Bone marrow smear.
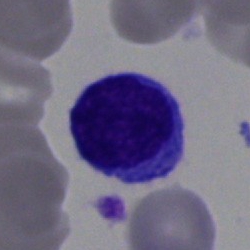

The cell type is lymphocyte.